Bone marrow aspirate smear — 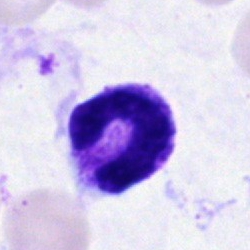 Morphological class: polymorphonuclear neutrophil.